Peripheral blood smear:
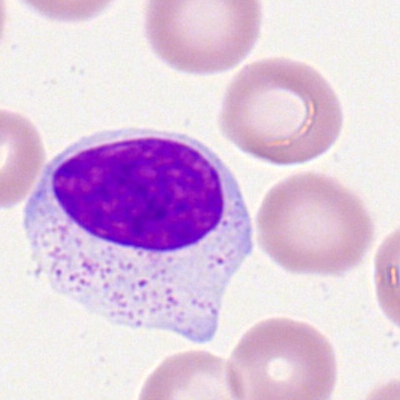

Cell = lymphocyte.